Bone marrow smear · 250×250 · 40× objective, oil immersion:
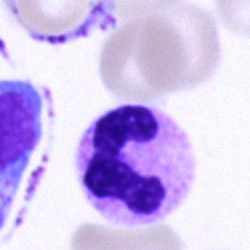
Classification: polymorphonuclear neutrophil.